Bone marrow smear: 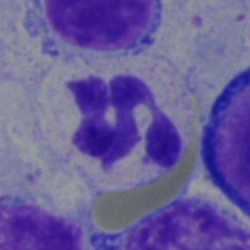 Polymorphonuclear neutrophil.